Bone marrow smear: 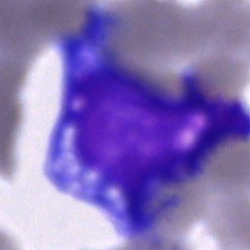
The cell shown is a blast.